Bone marrow aspirate smear · Pappenheim-stained · single-cell crop:
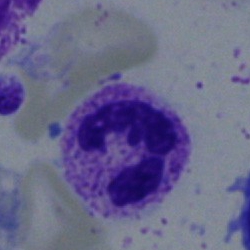
Specimen: bone marrow aspirate smear.
Cell: segmented neutrophil.
Lineage: myeloid.